Brightfield microscopy, 40× oil immersion · bone marrow smear · 250 by 250 pixels — 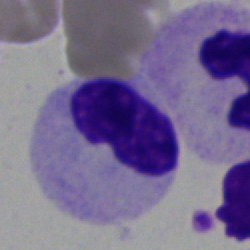Specimen: bone marrow aspirate smear.
Morphological class: neutrophil (band).